Bone marrow smear.
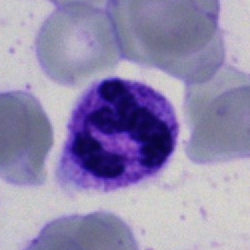
Q: What is the morphological classification of this cell?
A: A polymorphonuclear neutrophil.